Bone marrow smear. Cell of interest centered in the field: 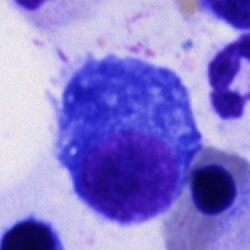Cell = plasma cell.